Field centered on one cell; bone marrow aspirate smear:
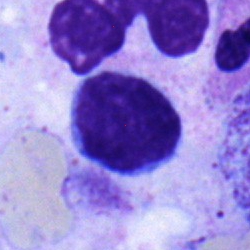
This is a lymphocyte.